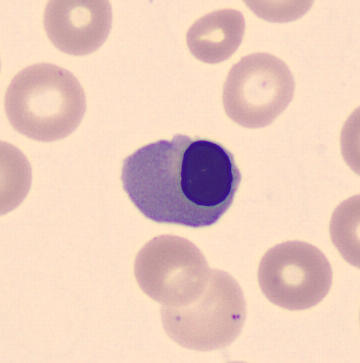 Morphology consistent with a normoblast.

Preparation: Peripheral blood film.